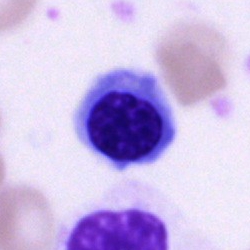

Morphology → erythroblast.